Cropped around one cell · bone marrow aspirate smear
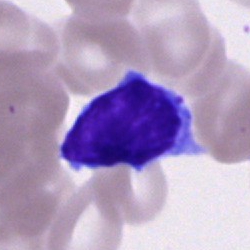
Q: Which cell type is shown here?
A: This is a lymphocyte.